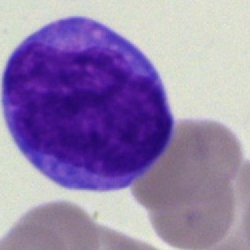

Morphology — blast cell.